Bone marrow aspirate smear — 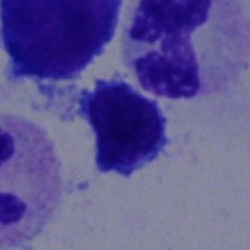Specimen: bone marrow aspirate smear.
Cell: lymphocyte.
Lineage: lymphoid.